Bone marrow smear · 40× oil immersion · May-Grünwald-Giemsa/Pappenheim stain — 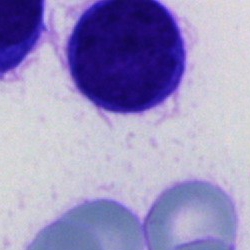

Cell type: unidentifiable cell.